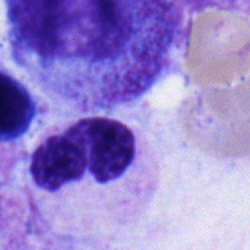 This is a lymphocyte.